Bone marrow smear; cell of interest centered in the field — 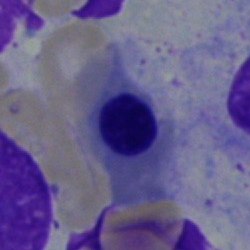This is a nucleated red blood cell.